May-Grünwald-Giemsa/Pappenheim stain; bone marrow smear
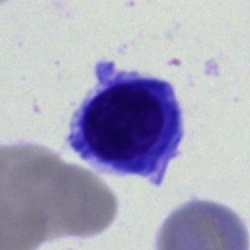

Q: What type of cell is this?
A: This is a nucleated red blood cell.